Bone marrow aspirate smear — 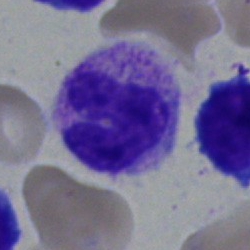Morphological class = neutrophil (band).